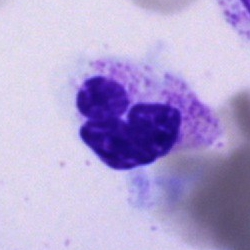 A polymorphonuclear neutrophil on a bone marrow smear.